Bone marrow smear
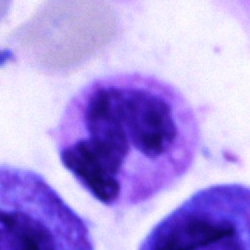

Impression — segmented neutrophil.